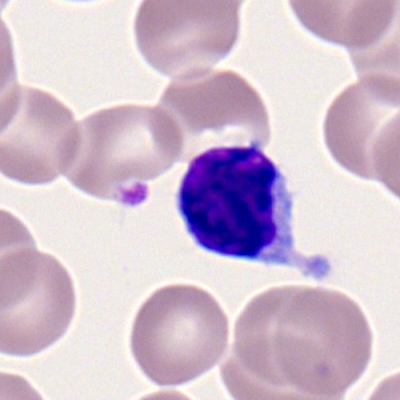 {"cell_type": "typical lymphocyte"}